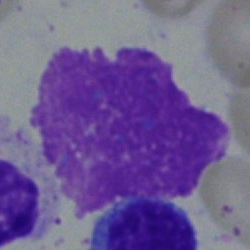

Morphological class — artifact.